Bone marrow aspirate smear; Pappenheim-stained: 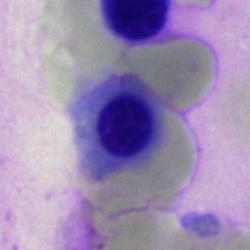Morphology consistent with a nucleated red cell.